Bone marrow aspirate smear
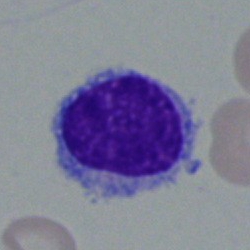Showing a lymphocyte.